Bone marrow aspirate smear
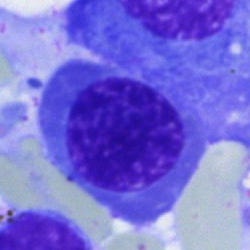 This is a nucleated red blood cell.